Bone marrow smear.
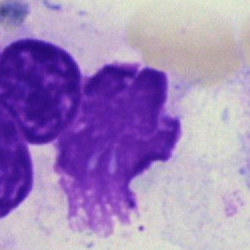

Morphological class: artifact.